40× oil immersion · bone marrow smear:
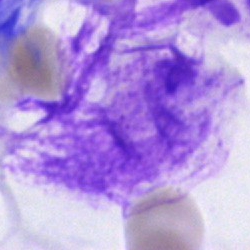

Specimen: bone marrow aspirate smear.
Cell: artifact.